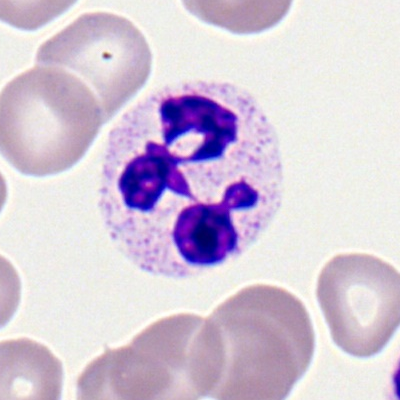

Cell at the center identified as a neutrophil (segmented).